Field centered on one cell. Bone marrow aspirate smear — 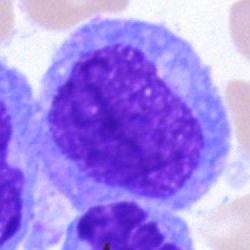
Specimen: bone marrow aspirate smear.
Cell: blast.